May Grünwald-Giemsa stain; peripheral blood film.
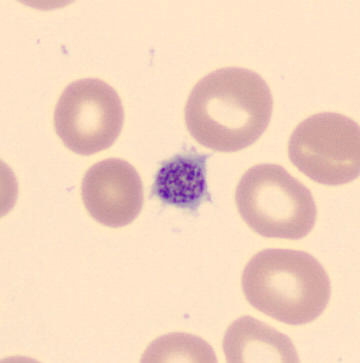

Thrombocyte.